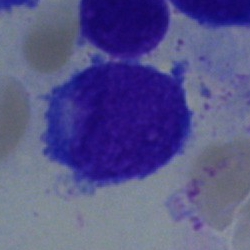 Classification = blast cell.